Bone marrow aspirate smear: 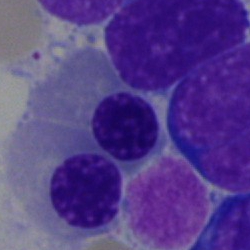
Classification: nucleated red blood cell.